Bone marrow aspirate smear — 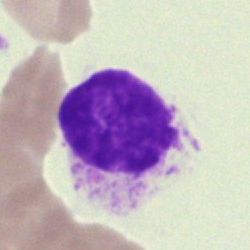 An artefact.